250×250 px; bone marrow aspirate smear.
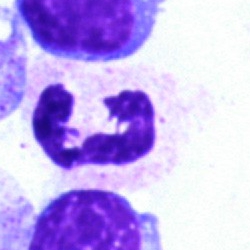 The cell shown is a neutrophil (segmented).